40× objective, oil immersion. Bone marrow aspirate smear:
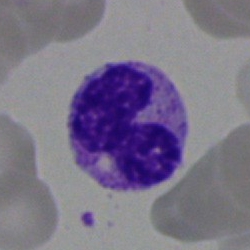
Q: What type of cell is this?
A: This is a polymorphonuclear neutrophil.